Bone marrow aspirate smear
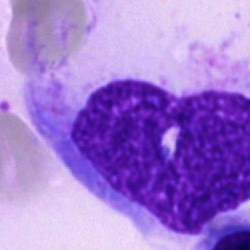

Showing an artifact.